Bone marrow aspirate smear · brightfield, 40× oil-immersion objective — 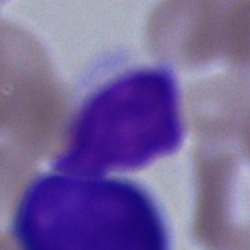

Artefact.